M8 digital microscope (Precipoint), 100× oil immersion; peripheral blood film; 400 by 400 pixels: 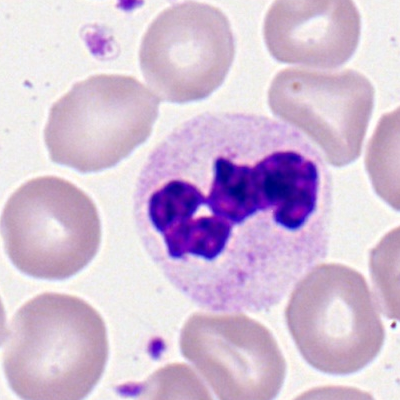

Specimen: peripheral blood smear.
Cell type: polymorphonuclear neutrophil.